Cell of interest centered in the field; bone marrow aspirate smear
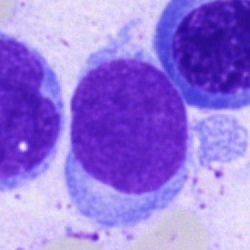

Q: What type of cell is this?
A: A blast cell.